Bone marrow smear · cropped around one cell: 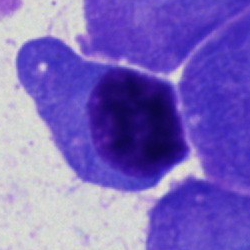
Q: What is shown here?
A: Erythroblast.